Bone marrow smear.
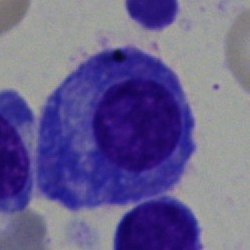This is a plasma cell.